Bone marrow smear: 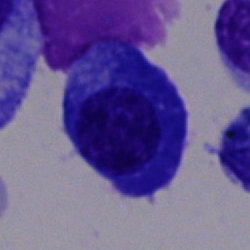 Q: What cell is this?
A: A plasmacyte.